Cropped around one cell; image size 250×250; bone marrow smear:
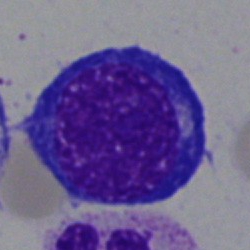
Q: Identify the cell.
A: This is an erythroblast.